Bone marrow aspirate smear; brightfield, 40× oil-immersion objective — 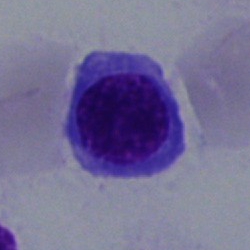

Morphology — normoblast.